Bone marrow aspirate smear — 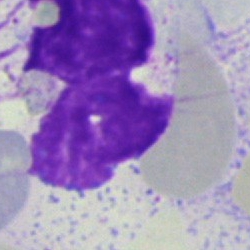

The cell shown is an artifact.